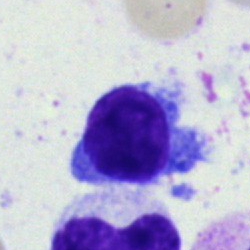

{"cell_type": "lymphocyte", "lineage": "lymphoid"}